Bone marrow smear; cropped around one cell — 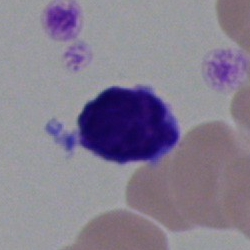 Specimen: bone marrow aspirate smear.
Cell: lymphocyte.
Lineage: lymphoid.